Cell of interest centered in the field; bone marrow smear.
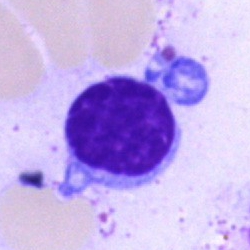 Specimen: bone marrow smear.
Cell: lymphocyte.